Field centered on one cell · bone marrow aspirate smear · brightfield, 40× oil-immersion objective
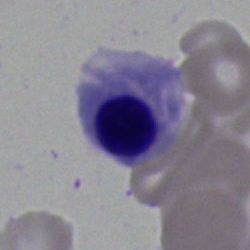

Cell type: nucleated red blood cell.